Bone marrow aspirate smear · 250×250 — 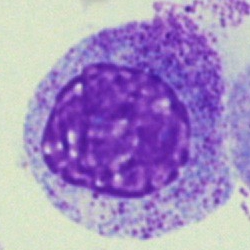 Classification — progranulocyte.